Bone marrow aspirate smear
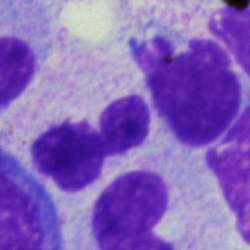Classification — neutrophil (segmented).